Bone marrow smear; brightfield microscopy, 40× oil immersion; May-Grünwald-Giemsa/Pappenheim stain: 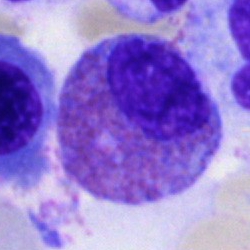

Q: What cell is this?
A: It is an eosinophilic granulocyte.